Brightfield microscopy, 40× oil immersion; bone marrow aspirate smear:
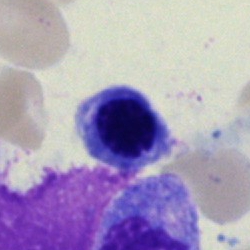

This is a nucleated red blood cell.